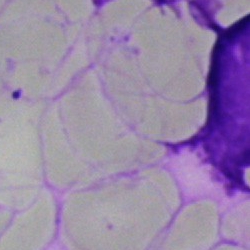

Classification — artifact.